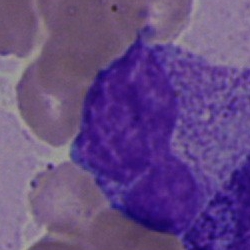

Specimen: bone marrow smear.
Classification: unidentifiable cell.